Peripheral blood smear
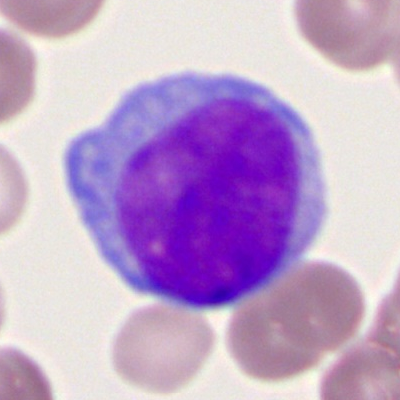Morphology — myeloid blast.